Bone marrow smear — 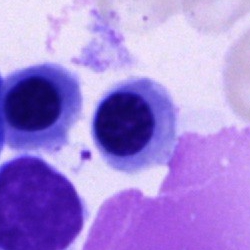
Morphology consistent with a nucleated red blood cell.